May-Grünwald-Giemsa/Pappenheim stain. Bone marrow smear: 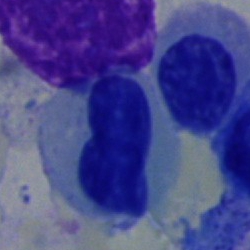Morphology consistent with a nucleated red blood cell.